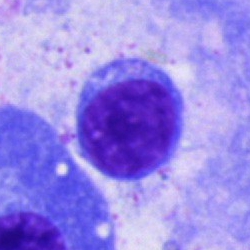 {"cell_type": "lymphocyte", "lineage": "lymphoid"}